Bone marrow smear
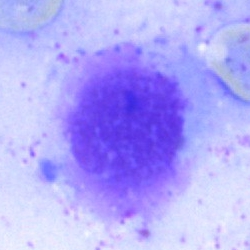

Showing an artifact.